Bone marrow aspirate smear; 40× oil immersion:
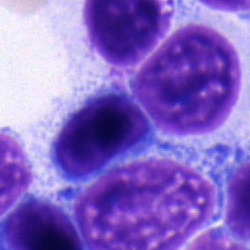
Morphology consistent with a lymphocyte.